Automated cell imaging (CellaVision DM96). Peripheral blood film — 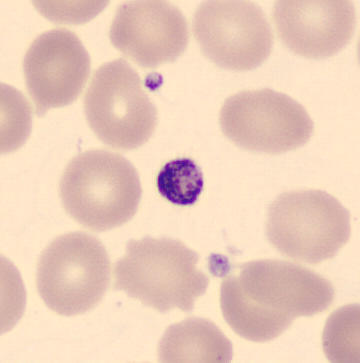Morphological class: platelet.